Bone marrow aspirate smear — 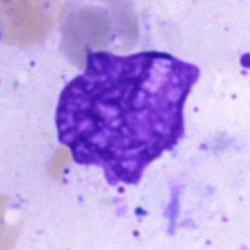Q: What is shown here?
A: This is an artefact.